May-Grünwald-Giemsa/Pappenheim stain. Bone marrow smear. Field centered on one cell:
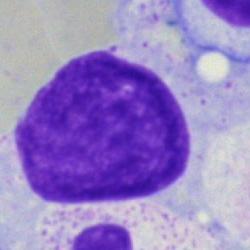

Specimen: bone marrow smear.
Morphological class: artifact.